MGG-stained; bone marrow aspirate smear; image size 250×250.
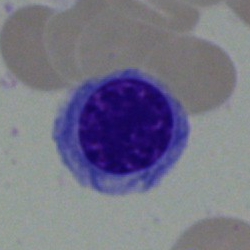Q: Identify the cell.
A: This is a nucleated red blood cell.